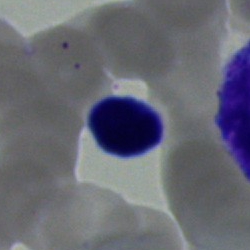A lymphocyte.